Bone marrow smear
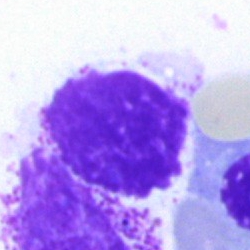Morphology consistent with an artifact.